Bone marrow smear — 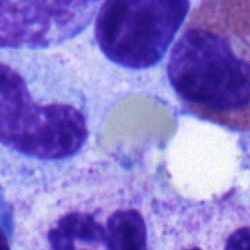 Q: Identify the cell.
A: Lymphocyte.